Pappenheim-stained · 250×250 px · bone marrow smear.
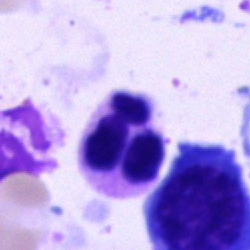 Neutrophil (segmented).